Bone marrow aspirate smear
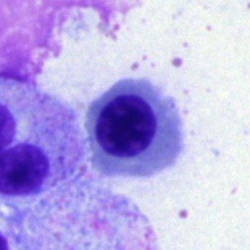 Cell = normoblast.